Bone marrow aspirate smear
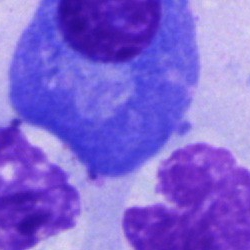
Specimen: bone marrow aspirate smear.
Classification: plasma cell.